Romanowsky stain. Peripheral blood film:
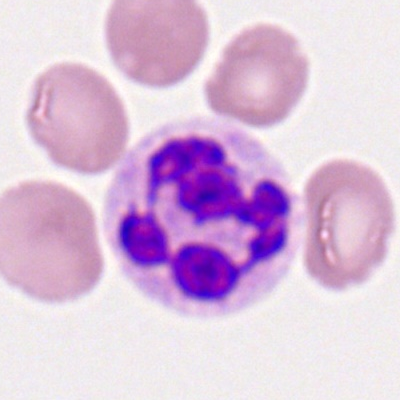This is a segmented neutrophil.